250×250 px · brightfield, 40× oil-immersion objective · bone marrow smear: 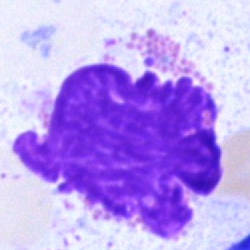An artefact.